250×250 px · bone marrow aspirate smear
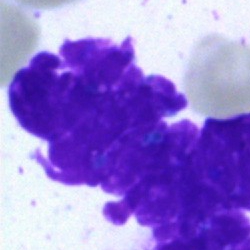Morphology consistent with an artefact.